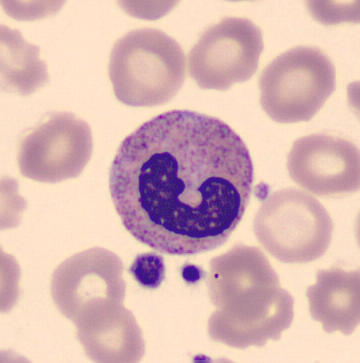Image: Peripheral blood smear. Field centered on one cell. Morphology consistent with a band neutrophil.